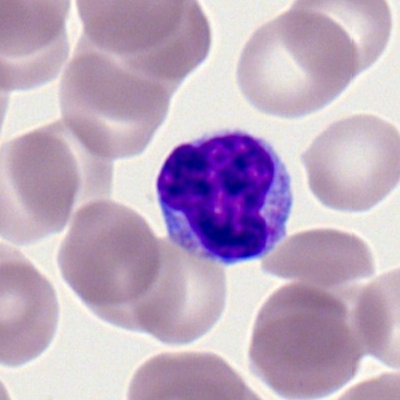

{"cell_type": "typical lymphocyte", "lineage": "lymphoid"}